Peripheral blood film:
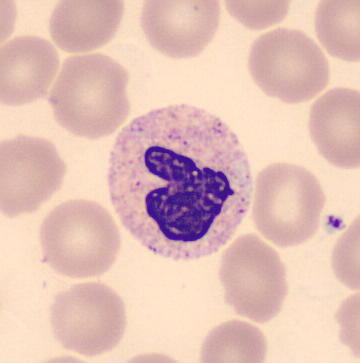Showing a neutrophil (segmented).